Bone marrow smear:
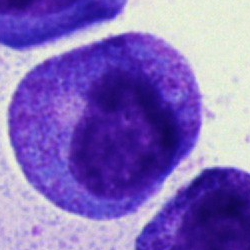 Q: What cell is this?
A: This is a myelocyte.